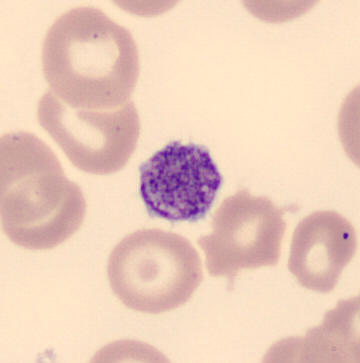 The morphological class is platelet. Preparation: Peripheral blood film.